Bone marrow aspirate smear: 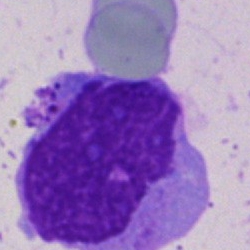 Artefact.